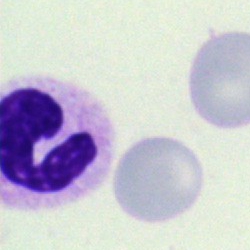

Impression — neutrophil (segmented).